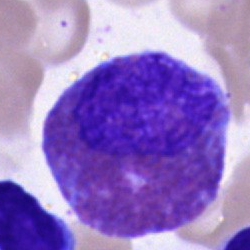
Showing an eosinophilic granulocyte.